250×250 px; bone marrow smear; May-Grünwald-Giemsa stain — 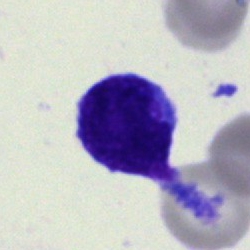

Morphological class = blast cell.